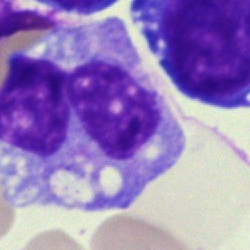
A monocyte.